Peripheral blood smear:
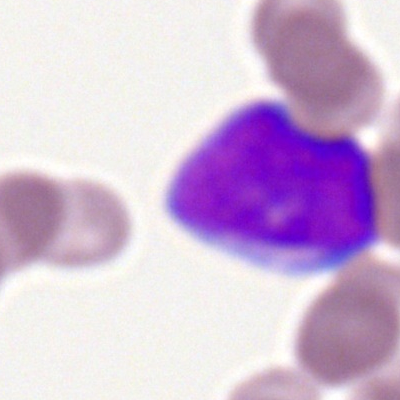
Showing a myeloblast.